Bone marrow aspirate smear; brightfield microscopy, 40× oil immersion: 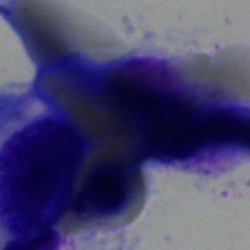
Morphological class: artefact.